Bone marrow aspirate smear
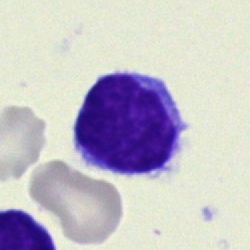
Morphology consistent with a lymphocyte.